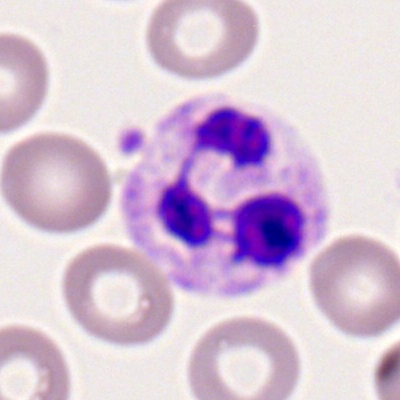The cell is segmented neutrophil.